Peripheral blood film — 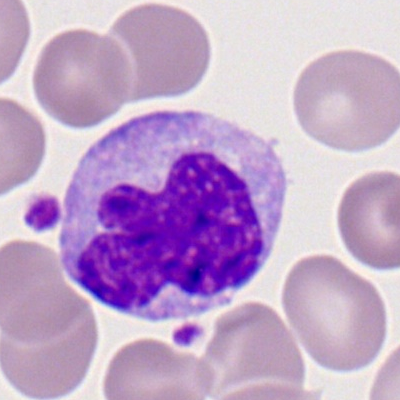

Morphological class = monocyte.